250×250. 40× objective, oil immersion. Bone marrow aspirate smear: 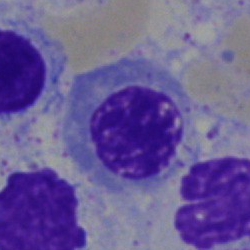
Q: What is the morphological classification of this cell?
A: A nucleated red cell.